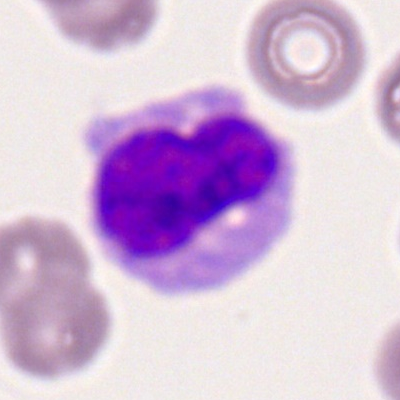 Q: Identify the cell.
A: It is a monocyte.